Bone marrow smear
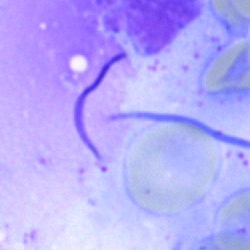
Specimen: bone marrow smear.
Cell type: artefact.